Peripheral blood smear — 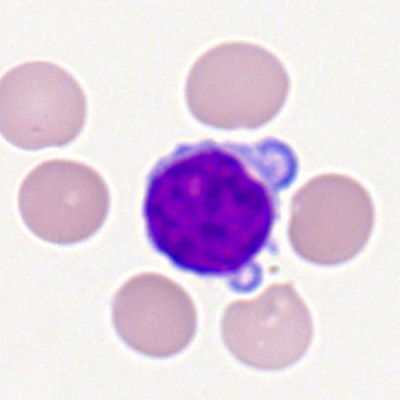
Classification = lymphocyte.